Bone marrow aspirate smear · brightfield microscopy, 40× oil immersion.
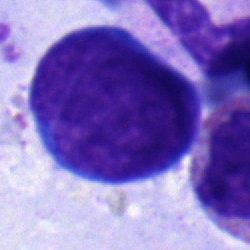
Cell type: pronormoblast.